40× oil immersion. Bone marrow smear:
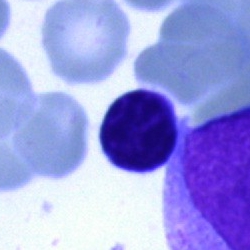
This is a lymphocyte.